Bone marrow aspirate smear:
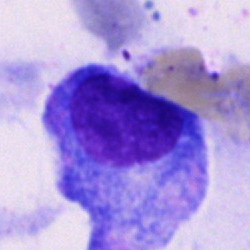 Q: What is the morphological classification of this cell?
A: A progranulocyte.